May-Grünwald-Giemsa stain. Bone marrow smear. Cropped around one cell:
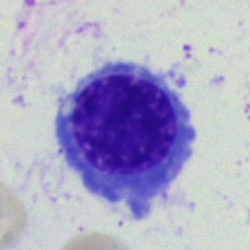

A nucleated red cell.